Bone marrow aspirate smear
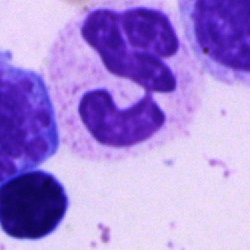 This is a segmented neutrophil.